250 by 250 pixels. Bone marrow smear:
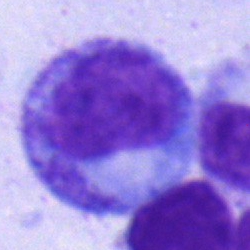 This is a metamyelocyte.